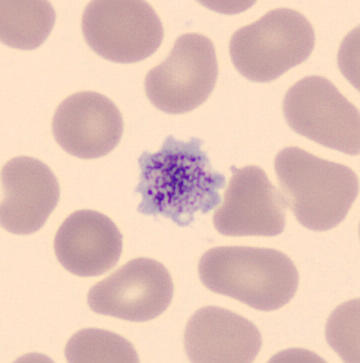Peripheral blood film.

Q: What is this?
A: Platelet (thrombocyte).